Bone marrow smear — 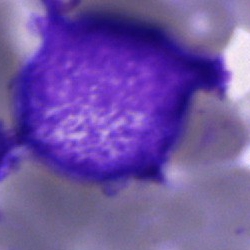

Q: What type of cell is this?
A: A promyelocyte.